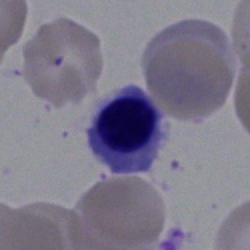
A nucleated red cell.